Peripheral blood film: 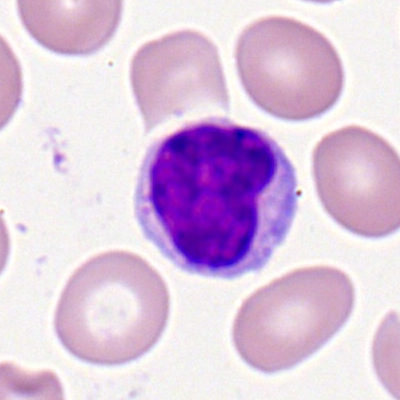
Q: What cell is this?
A: A typical lymphocyte.